250×250 px · bone marrow aspirate smear · May-Grünwald-Giemsa/Pappenheim stain:
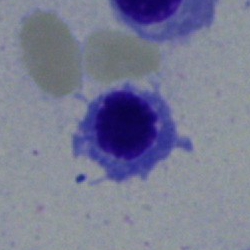This is a nucleated red cell.